Bone marrow aspirate smear:
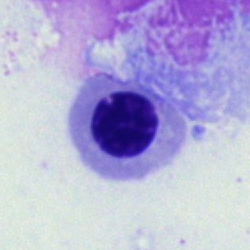Specimen: bone marrow smear.
Classification: erythroblast.
Lineage: erythroid.